Peripheral blood film; Romanowsky stain: 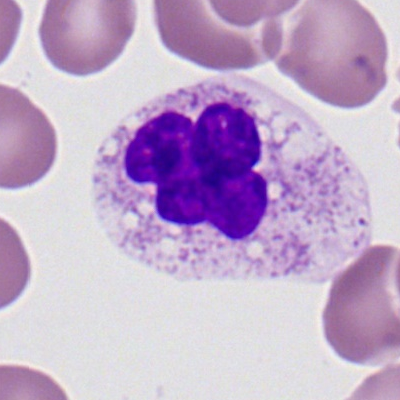

Q: What cell is this?
A: This is a segmented neutrophil.